Bone marrow aspirate smear; 40× oil immersion:
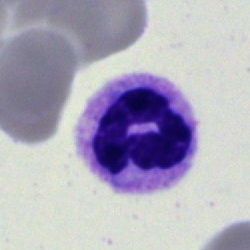Q: What is the morphological classification of this cell?
A: It is a neutrophil (segmented).